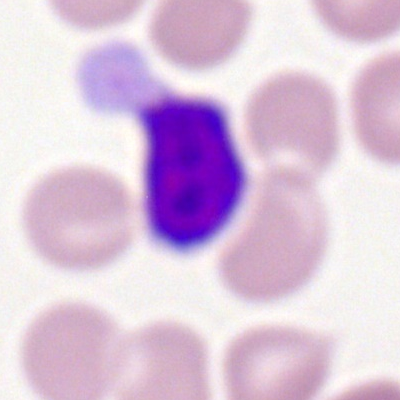

{"cell_type": "typical lymphocyte", "lineage": "lymphoid"}